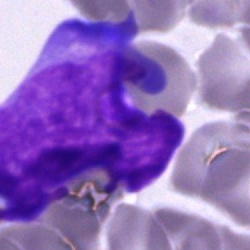 {"cell_type": "blast"}